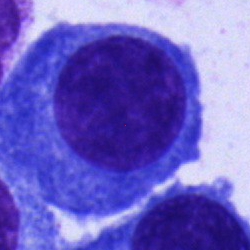
Morphology consistent with a plasma cell.